Bone marrow aspirate smear; field centered on one cell.
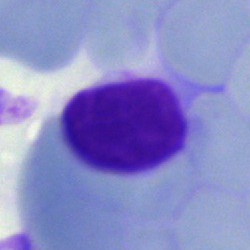Q: What is shown here?
A: It is an artifact.